Bone marrow aspirate smear — 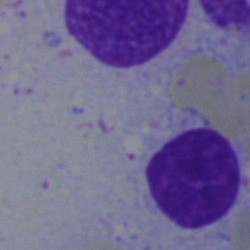
Classification — artifact.